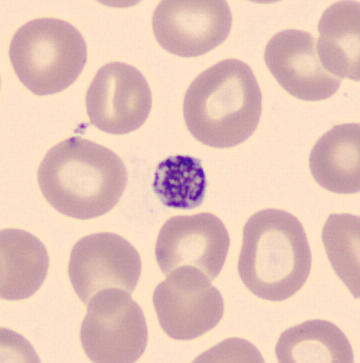Morphology consistent with a thrombocyte.

Peripheral blood smear.